Bone marrow smear — 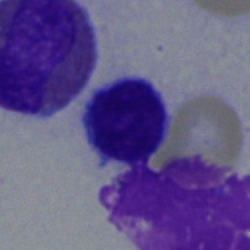Q: Identify the cell.
A: Lymphocyte.